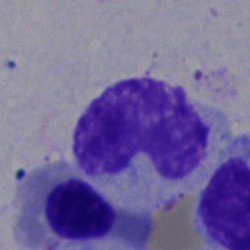 Impression — band neutrophil.